Bone marrow smear:
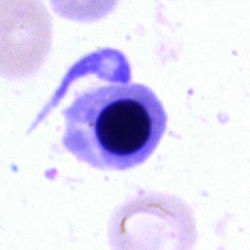

Specimen: bone marrow smear.
Cell type: nucleated red cell.
Lineage: erythroid.